Peripheral blood film.
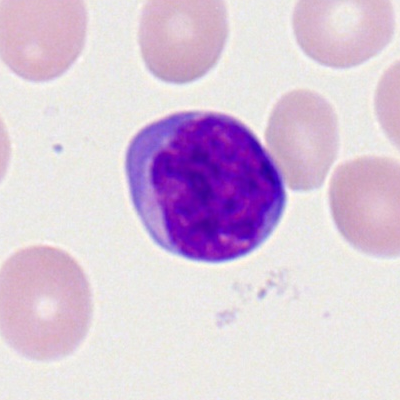Q: What is the morphological classification of this cell?
A: It is a typical lymphocyte.